Bone marrow aspirate smear: 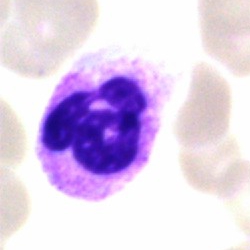

Q: What cell is this?
A: A segmented neutrophil.